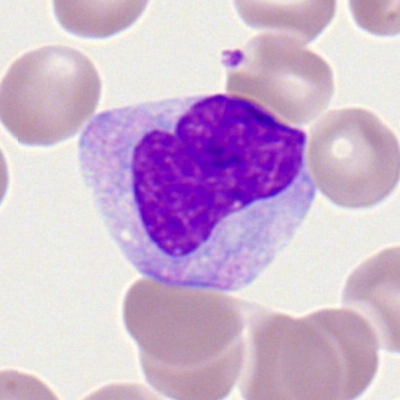Impression → monocyte.